Romanowsky-stained; peripheral blood film.
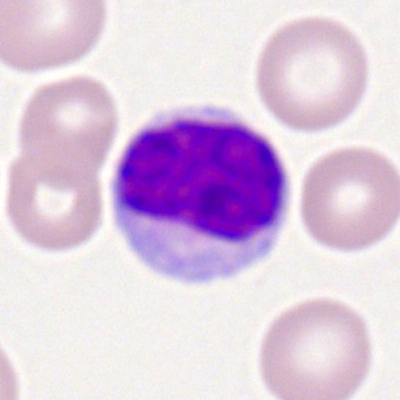Typical lymphocyte.